Bone marrow aspirate smear: 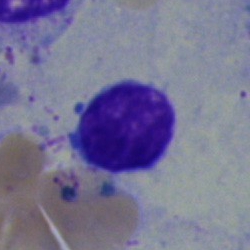The cell is lymphocyte.